250 by 250 pixels · bone marrow aspirate smear
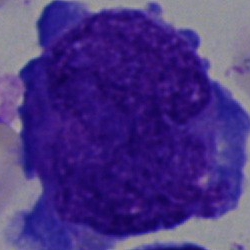
This is a blast.